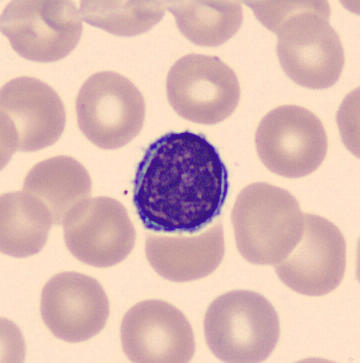 Specimen: peripheral blood smear.
Cell type: lymphocyte.
Lineage: lymphoid.